Bone marrow smear: 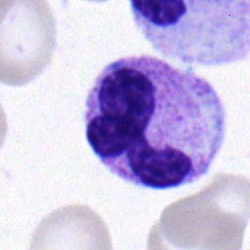 Classification = segmented neutrophil.